Field centered on one cell; bone marrow smear.
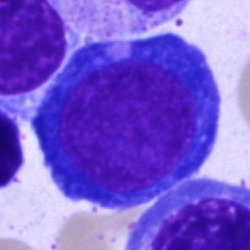 Impression — pronormoblast.